Bone marrow smear; single-cell crop.
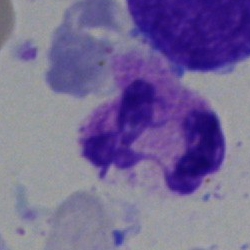

Cell: segmented neutrophil.